Brightfield microscopy, 40× oil immersion; bone marrow smear: 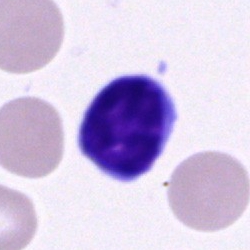 Q: What is shown here?
A: This is a lymphocyte.